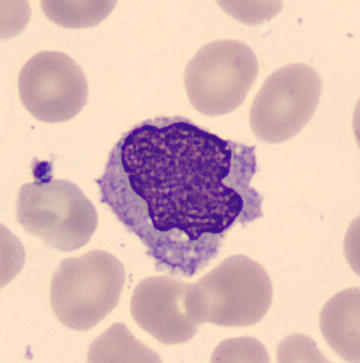
Preparation: May Grünwald-Giemsa stain. Specimen: peripheral blood film.
Cell type: monocyte.
Lineage: myeloid.